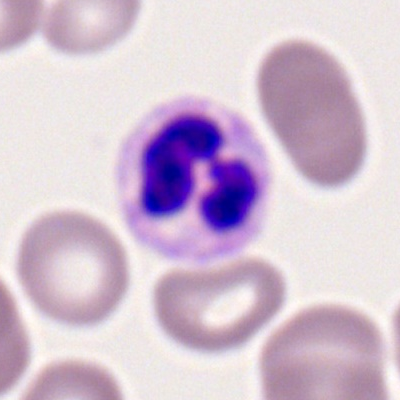 Morphological class: neutrophil (segmented).